40× objective, oil immersion · 250×250 px · bone marrow smear: 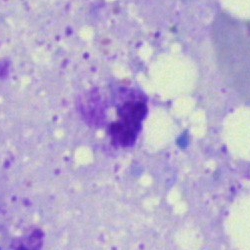Artefact.